Bone marrow aspirate smear · cropped around one cell · May-Grünwald-Giemsa/Pappenheim stain
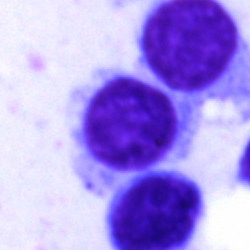 Impression → lymphocyte.